May-Grünwald-Giemsa stain. Bone marrow smear
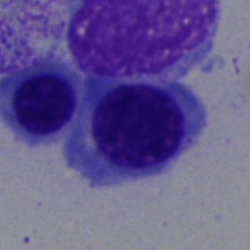Specimen: bone marrow aspirate smear.
Classification: normoblast.
Lineage: erythroid.